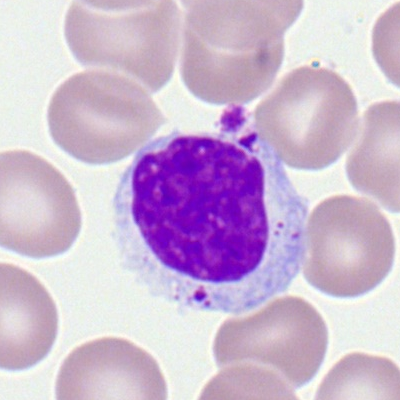
Specimen: peripheral blood smear.
Cell: typical lymphocyte.
Lineage: lymphoid.